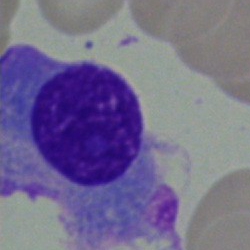
Cell type = plasmacyte.